Bone marrow aspirate smear. Single-cell crop
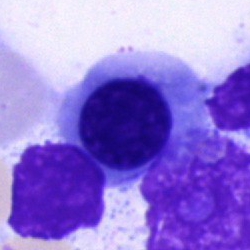 Classification: erythroblast.